Peripheral blood smear — 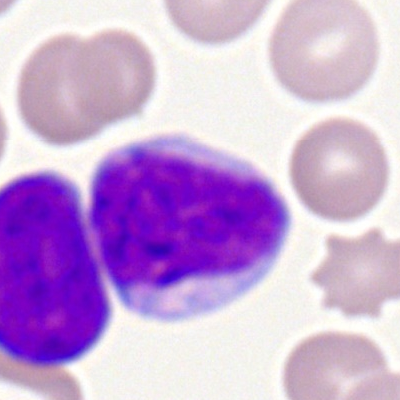The cell shown is a myeloid blast.